Bone marrow aspirate smear.
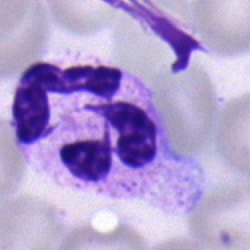
This is a polymorphonuclear neutrophil.